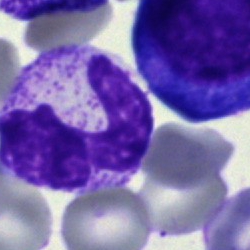
Single-cell crop from a bone marrow smear: segmented neutrophil.